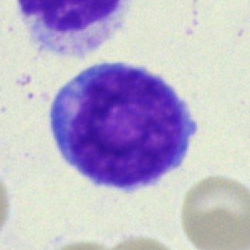Cell type = blast.